250×250; bone marrow smear; May-Grünwald-Giemsa stain:
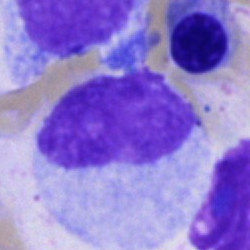

Classification — unidentifiable cell.